Bone marrow smear. 40× oil immersion:
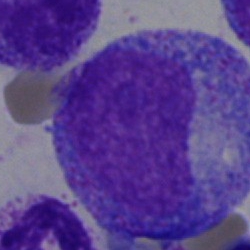
Cell type: progranulocyte.